Bone marrow smear
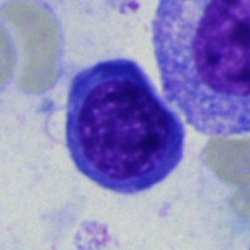A lymphocyte.